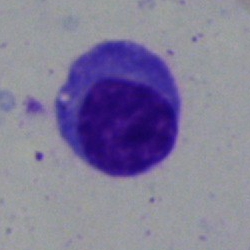 Q: What type of cell is this?
A: A plasma cell.